Peripheral blood smear: 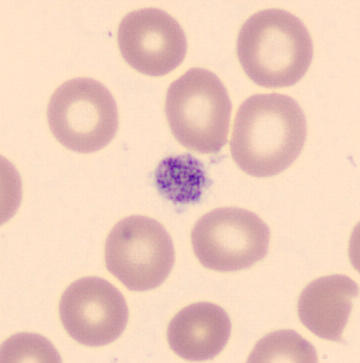 Specimen: peripheral blood smear.
Cell type: platelet.